MGG-stained; bone marrow smear: 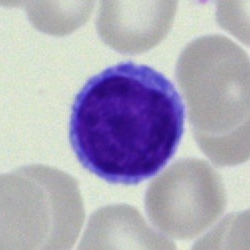
This is a lymphocyte.